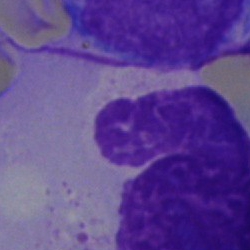
Q: What is shown here?
A: It is an artefact.